Bone marrow aspirate smear
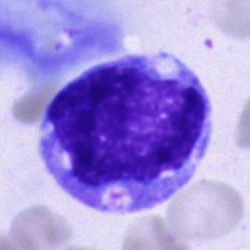Morphological class: monocyte.